Field centered on one cell · 40× oil immersion · bone marrow smear:
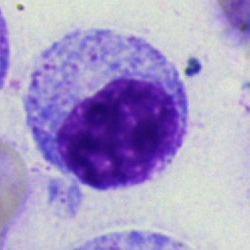Morphology — myelocyte.